Peripheral blood film.
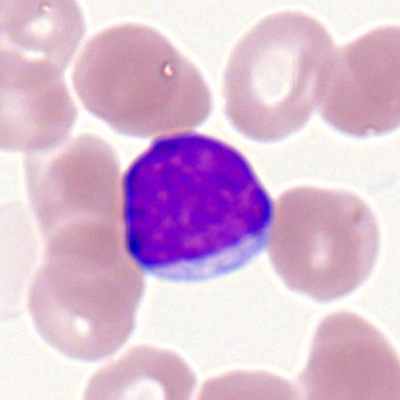Cell at the center identified as a lymphocyte.